40× objective, oil immersion · 250×250 · bone marrow aspirate smear — 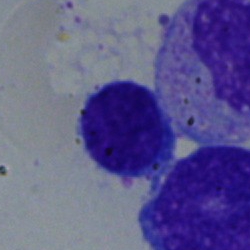

Morphology consistent with a lymphocyte.